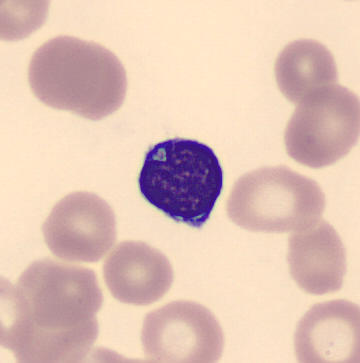
Cell — lymphocyte.